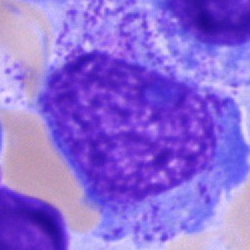
Showing a promyelocyte.